Bone marrow smear:
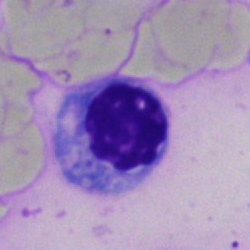 Morphological class: nucleated red blood cell.